Bone marrow smear:
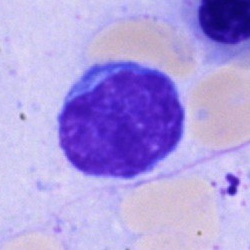
The cell type is lymphocyte.